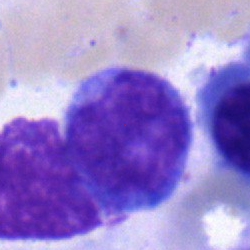

A monocyte on a bone marrow smear.